Bone marrow smear — 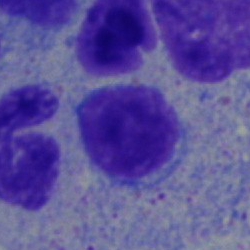 Morphological class: lymphocyte.